Brightfield, 40× oil-immersion objective. Field centered on one cell. Bone marrow smear — 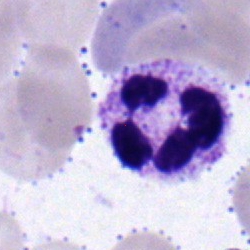This is a segmented neutrophil.